Peripheral blood smear · Romanowsky stain: 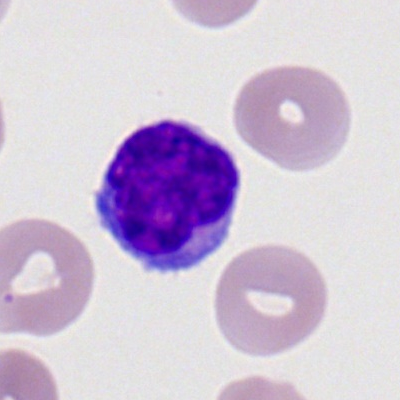
Cell type: typical lymphocyte.